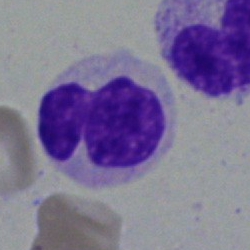

A neutrophil (band) on a bone marrow smear.